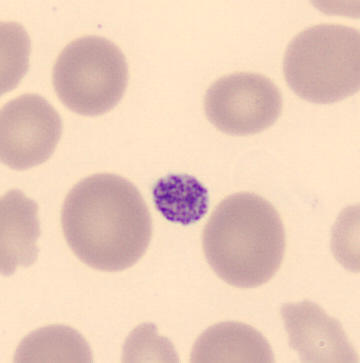
Q: What is this?
A: It is a platelet.